Bone marrow aspirate smear
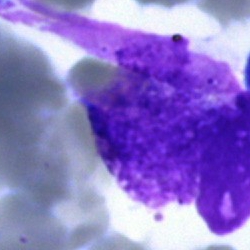

Impression → artifact.